Peripheral blood film: 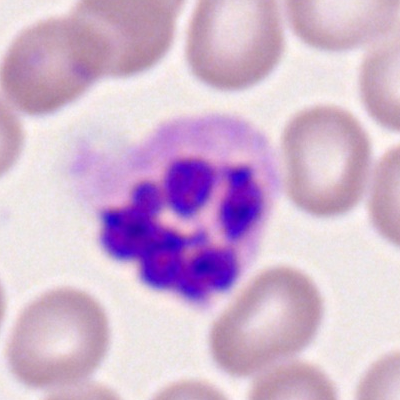Impression → neutrophil (segmented).